Bone marrow smear: 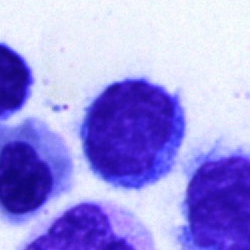
Cell type — lymphocyte.